Bone marrow smear
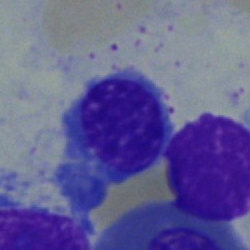
A nucleated red cell.